Peripheral blood film:
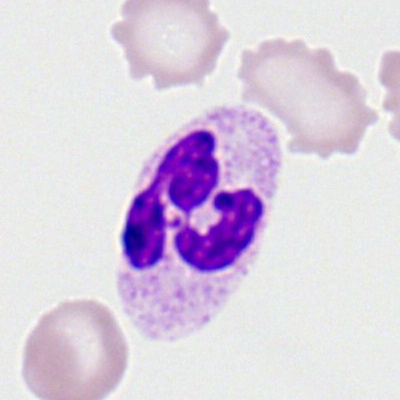 Q: What is the morphological classification of this cell?
A: Polymorphonuclear neutrophil.